Bone marrow aspirate smear; MGG-stained:
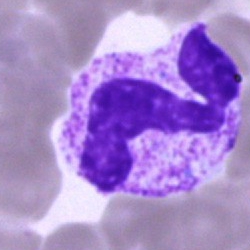Q: What cell is this?
A: It is a segmented neutrophil.